Cell of interest centered in the field; May-Grünwald-Giemsa stain; bone marrow smear:
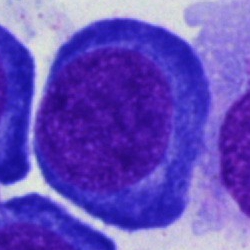 A pronormoblast.